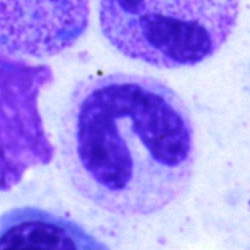

Morphology consistent with a band neutrophil.